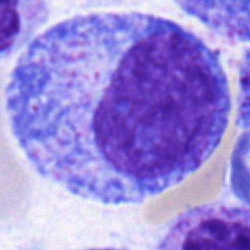Q: What type of cell is this?
A: Progranulocyte.